May-Grünwald-Giemsa stain; bone marrow smear; brightfield, 40× oil-immersion objective.
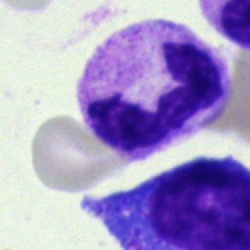

The morphological class is segmented neutrophil.